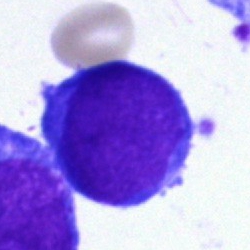 Q: What is shown here?
A: This is a blast cell.